Brightfield, 40× oil-immersion objective. 250×250 px. Bone marrow aspirate smear:
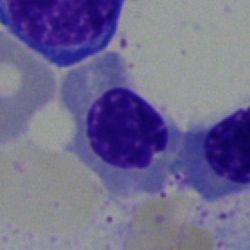

This is an erythroblast.